Bone marrow aspirate smear.
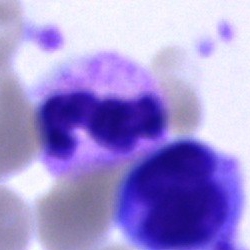

Specimen: bone marrow smear.
Cell: neutrophil (segmented).
Lineage: myeloid.